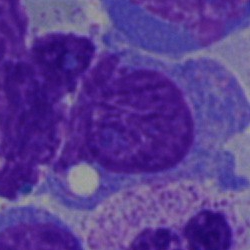Q: Which cell type is shown here?
A: It is a lymphocyte.